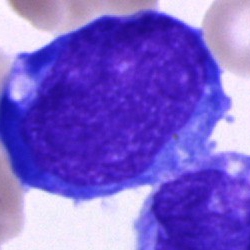Morphology — blast.